Bone marrow aspirate smear
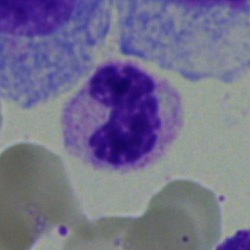The cell shown is a neutrophil (segmented).